Bone marrow aspirate smear: 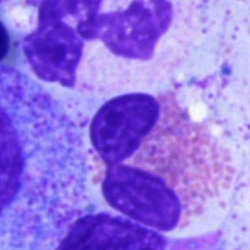 {"cell_type": "eosinophilic granulocyte"}